Bone marrow smear · 40× oil immersion:
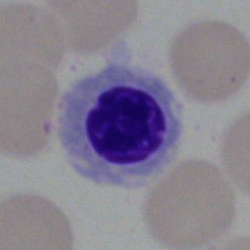

The cell shown is a normoblast.